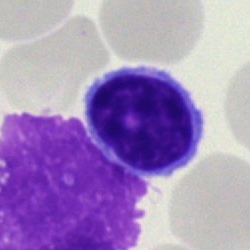Cell: lymphocyte.